Bone marrow smear · May-Grünwald-Giemsa stain — 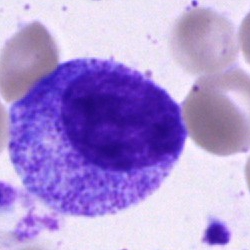

Cell at the center identified as a progranulocyte.